Bone marrow aspirate smear:
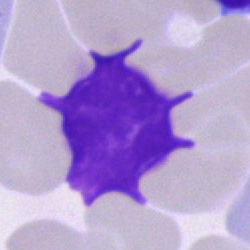
Q: What is shown here?
A: Artifact.